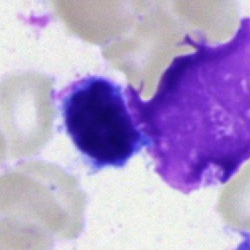

Classification = lymphocyte.